Peripheral blood smear
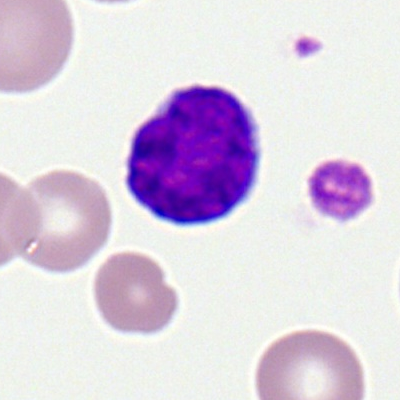 Q: What is the morphological classification of this cell?
A: It is a typical lymphocyte.